Bone marrow smear:
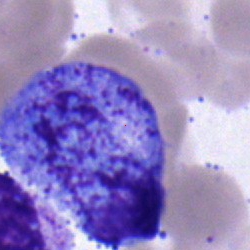
The classification is progranulocyte.